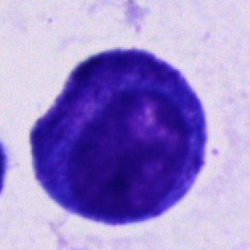A promyelocyte on a bone marrow smear.